Cell of interest centered in the field. Bone marrow smear — 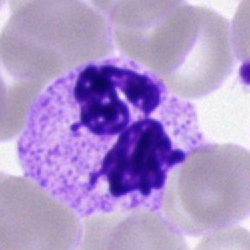
Cell: neutrophil (segmented).